Bone marrow aspirate smear.
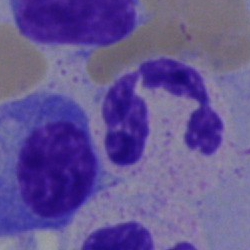 Cell at the center identified as a segmented neutrophil.